Bone marrow aspirate smear · image size 250×250
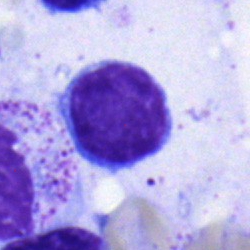 Cell type: lymphocyte.